Bone marrow smear · 250 by 250 pixels
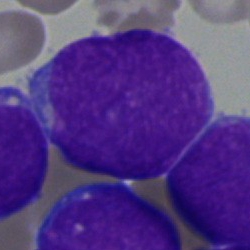
Cell at the center identified as a blast.